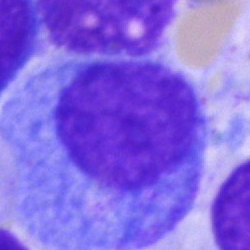

Morphological class — progranulocyte.